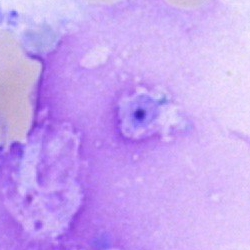

Single-cell crop from a bone marrow smear: artefact.